Bone marrow aspirate smear
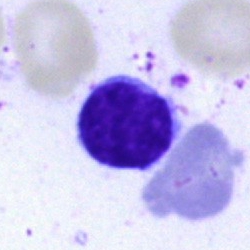Showing a lymphocyte.